MGG-stained · bone marrow aspirate smear · cell of interest centered in the field — 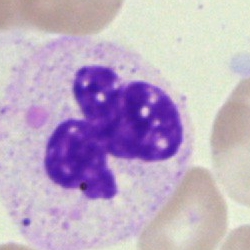

Cell: segmented neutrophil.